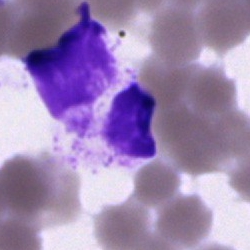
Classification = artifact.